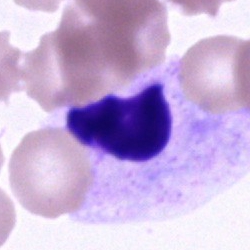

Q: What cell is this?
A: An unidentifiable cell.